Bone marrow smear:
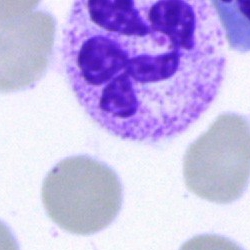Impression → neutrophil (segmented).